May-Grünwald-Giemsa/Pappenheim stain; bone marrow aspirate smear — 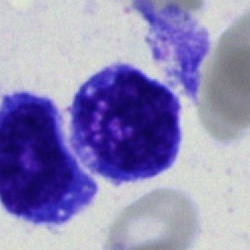
Cell — lymphocyte.